Bone marrow aspirate smear. May-Grünwald-Giemsa/Pappenheim stain — 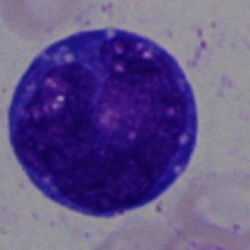

Q: What is shown here?
A: It is a blast.